Bone marrow smear
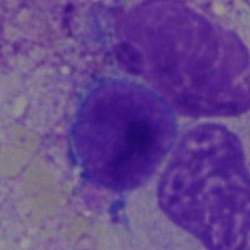
This is a lymphocyte.